Cropped around one cell · bone marrow smear:
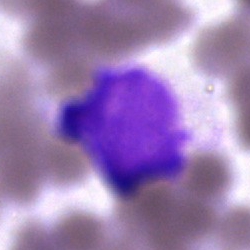

The cell shown is an artifact.